Bone marrow smear. Image size 250×250.
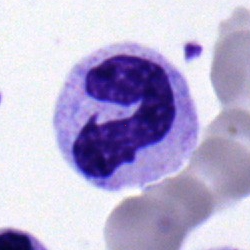
Morphological class = polymorphonuclear neutrophil.